Bone marrow smear:
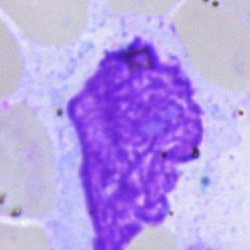Cell = artefact.